Bone marrow aspirate smear: 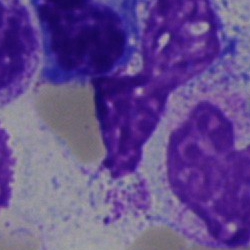

Cell — artefact.